Bone marrow smear:
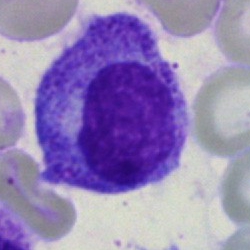The cell shown is a myelocyte.